Bone marrow smear — 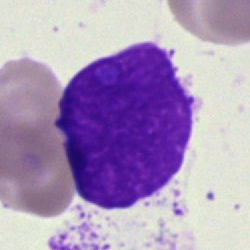 Specimen: bone marrow aspirate smear.
Classification: artefact.